Bone marrow aspirate smear; 250 by 250 pixels; 40× objective, oil immersion.
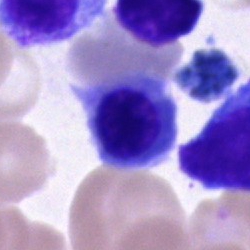Impression — nucleated red cell.